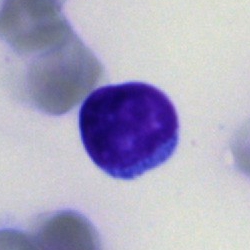

Cell — lymphocyte.